Peripheral blood smear · Romanowsky stain: 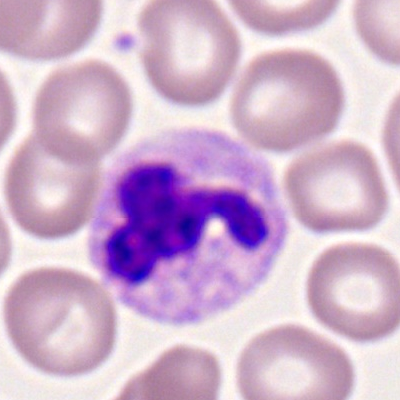Impression → neutrophil (segmented).